Bone marrow smear:
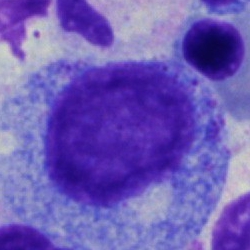

A promyelocyte.